Bone marrow aspirate smear.
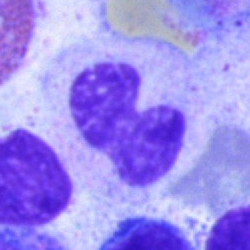 Q: Which cell type is shown here?
A: It is a stab cell.